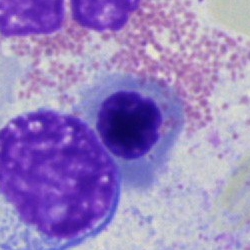 Specimen: bone marrow aspirate smear.
Classification: erythroblast.
Lineage: erythroid.